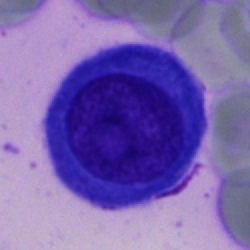Specimen: bone marrow aspirate smear.
Cell type: blast cell.